Bone marrow aspirate smear: 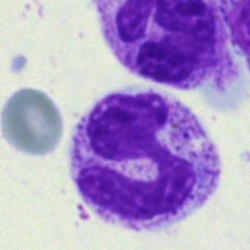 This is a polymorphonuclear neutrophil.